Bone marrow smear; MGG-stained; cell of interest centered in the field
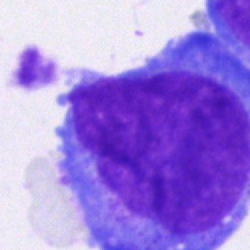Classification — blast.